May-Grünwald-Giemsa/Pappenheim stain. Bone marrow smear
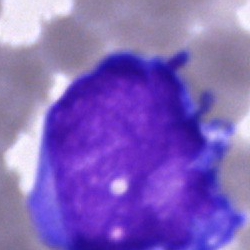Specimen: bone marrow aspirate smear.
Classification: blast.